Bone marrow smear:
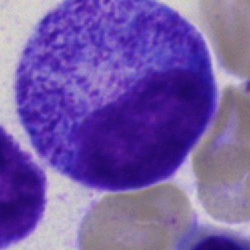

Q: What is the morphological classification of this cell?
A: This is a progranulocyte.